Bone marrow smear
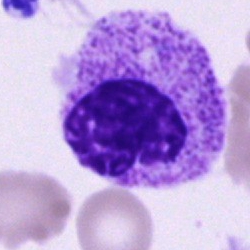 The morphological class is myelocyte.